Bone marrow aspirate smear.
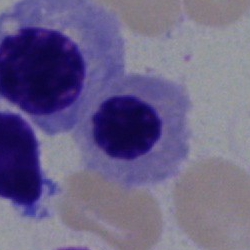
Q: Identify the cell.
A: This is a normoblast.